Field centered on one cell; bone marrow aspirate smear
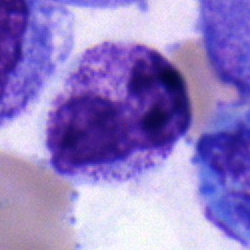

Impression — stab cell.